Peripheral blood film — 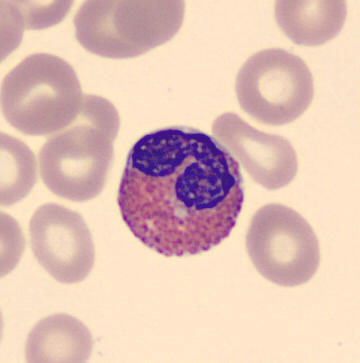{"cell_type": "eosinophilic granulocyte", "lineage": "myeloid"}